Bone marrow smear: 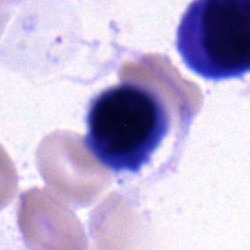

Specimen: bone marrow aspirate smear.
Classification: erythroblast.